Bone marrow aspirate smear. 250 by 250 pixels
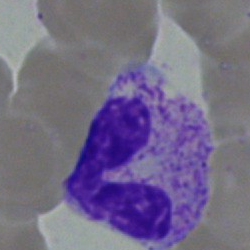 Cell = neutrophil (band).